Bone marrow smear; brightfield microscopy, 40× oil immersion — 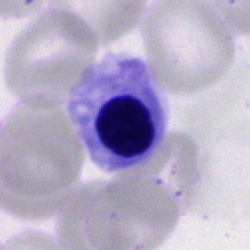 Impression — erythroblast.